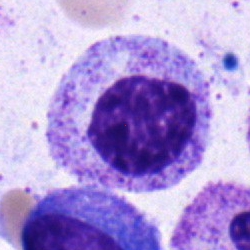 Q: What is the morphological classification of this cell?
A: This is a myelocyte.